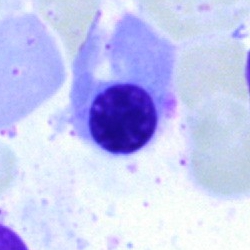

{"cell_type": "normoblast"}